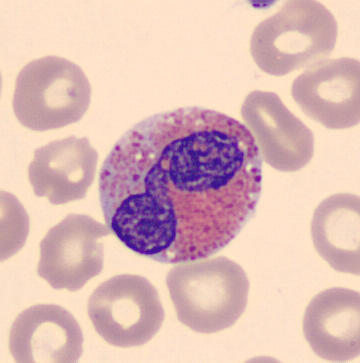
The cell shown is an eosinophil.